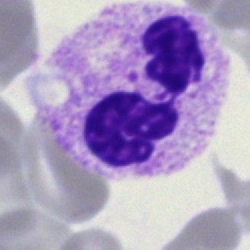
Q: What is shown here?
A: It is a segmented neutrophil.